250 by 250 pixels · bone marrow aspirate smear · brightfield, 40× oil-immersion objective:
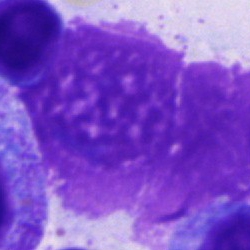 Q: What is shown here?
A: It is an artifact.